Bone marrow smear; cropped around one cell:
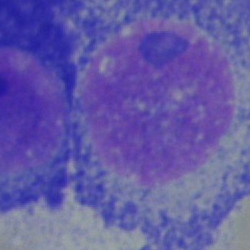

A plasmacyte.